Bone marrow smear
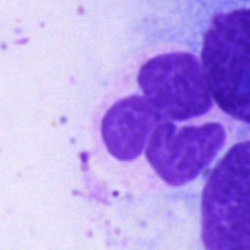Cell: polymorphonuclear neutrophil.